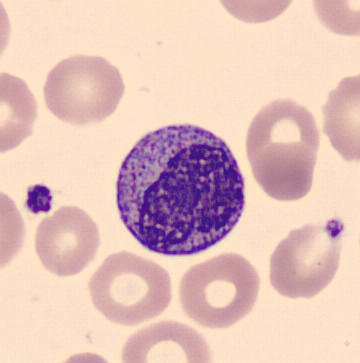
Specimen: peripheral blood smear.
Classification: metamyelocyte.